Bone marrow smear. 250×250 px: 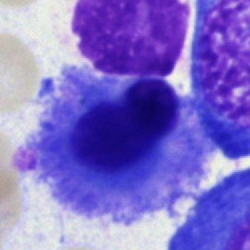
Morphology → unidentifiable cell.